Bone marrow aspirate smear: 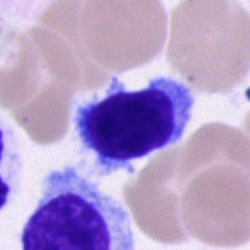Classification = lymphocyte.